Bone marrow smear — 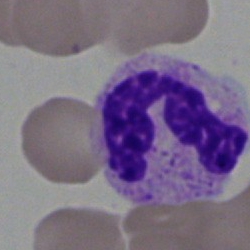
Neutrophil (segmented).